Brightfield, 40× oil-immersion objective. 250 by 250 pixels. Bone marrow smear
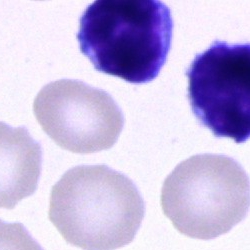
Cell at the center identified as a lymphocyte.